Bone marrow smear
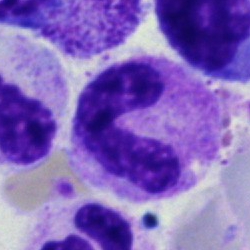
Showing a band-form neutrophil.